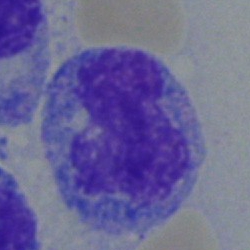 Cell: monocyte.